Bone marrow aspirate smear.
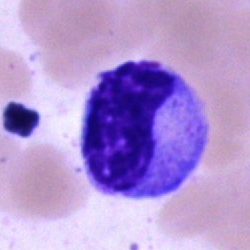
Classification = metamyelocyte.